Bone marrow aspirate smear.
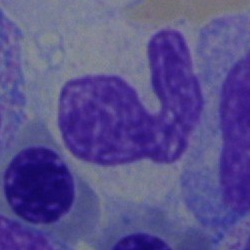Cell = neutrophil (band).